Bone marrow aspirate smear
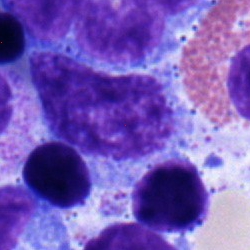Classification: lymphocyte.